May-Grünwald-Giemsa stain; bone marrow aspirate smear.
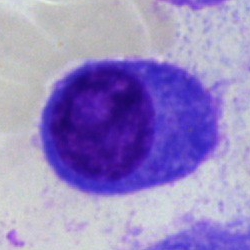

Cell = plasmacyte.